Bone marrow smear · 250 by 250 pixels: 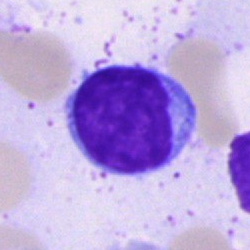
Specimen: bone marrow aspirate smear.
Cell type: lymphocyte.
Lineage: lymphoid.